Bone marrow smear: 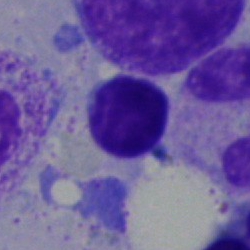

{"cell_type": "lymphocyte", "lineage": "lymphoid"}